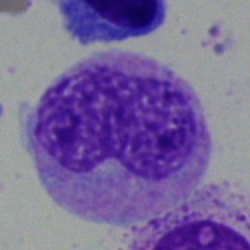

Cell type: metamyelocyte.